Bone marrow aspirate smear
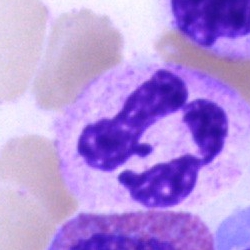This is a neutrophil (segmented).